Bone marrow aspirate smear; 250×250 — 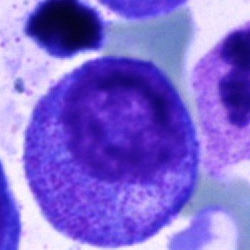 The morphological class is myelocyte.